Bone marrow smear.
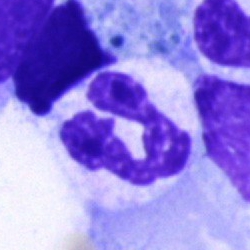

Cell type — segmented neutrophil.